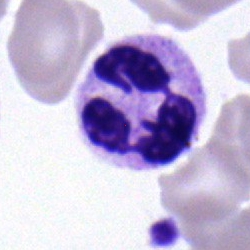
Morphology → segmented neutrophil.